Bone marrow smear:
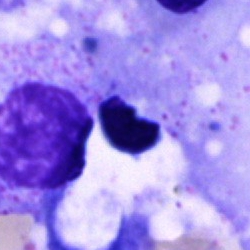

Specimen: bone marrow smear.
Morphological class: artifact.